Romanowsky-type stain; peripheral blood film; single-cell crop: 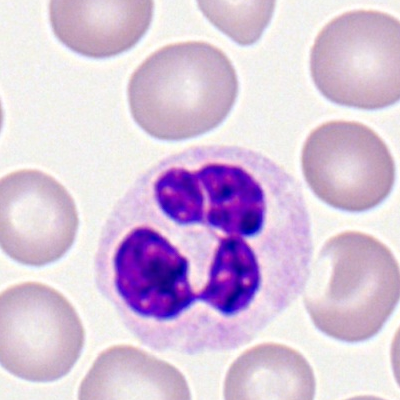 Neutrophil (segmented).